Bone marrow smear: 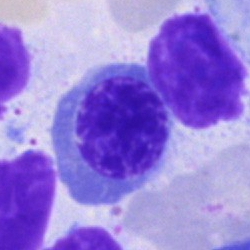 Erythroblast.